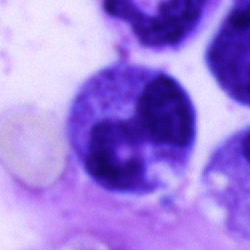
Impression — neutrophil (segmented).